May-Grünwald-Giemsa/Pappenheim stain · bone marrow aspirate smear:
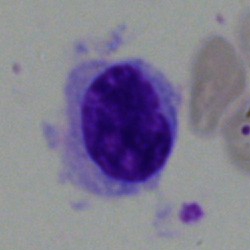

Q: Identify the cell.
A: A hairy cell.